Pappenheim-stained · bone marrow smear · brightfield, 40× oil-immersion objective
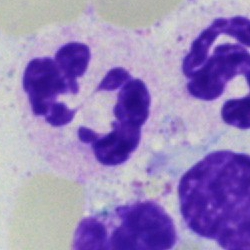
Q: What is shown here?
A: Neutrophil (segmented).